May-Grünwald-Giemsa/Pappenheim stain. Bone marrow smear: 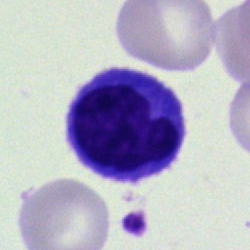 {"cell_type": "lymphocyte"}